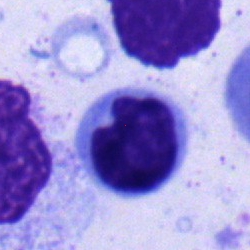The cell shown is a lymphocyte.